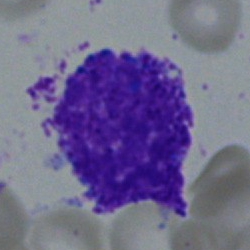

Impression → artifact.